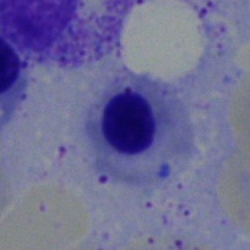
The cell shown is an erythroblast.